Bone marrow aspirate smear. Cropped around one cell: 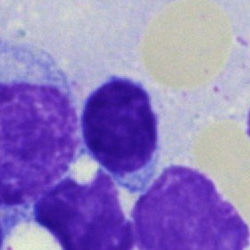

Lymphocyte.